250 by 250 pixels. Bone marrow smear: 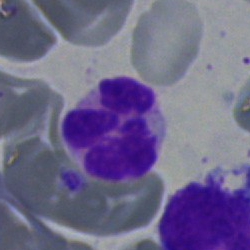

Segmented neutrophil.